250×250 px; bone marrow smear
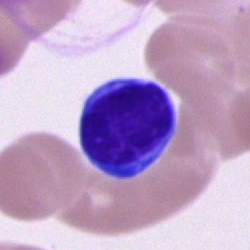 Cell type = lymphocyte.